Bone marrow smear
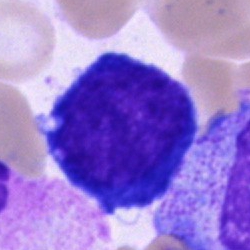 Q: Which cell type is shown here?
A: It is a proerythroblast.